Brightfield microscopy, 40× oil immersion · May-Grünwald-Giemsa stain · bone marrow smear.
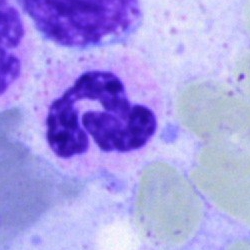Q: What type of cell is this?
A: A polymorphonuclear neutrophil.